Bone marrow smear
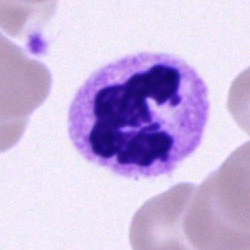 Morphological class = segmented neutrophil.